Bone marrow smear:
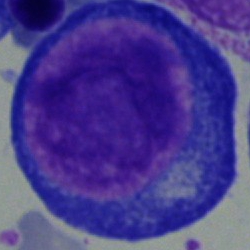 The cell shown is a proerythroblast.